Bone marrow aspirate smear.
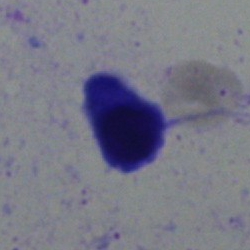

Cell type: lymphocyte.